Bone marrow smear — 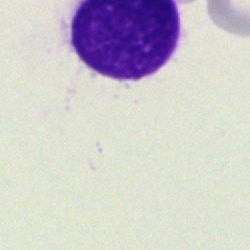An artifact.